Bone marrow smear — 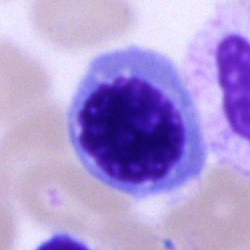 Specimen: bone marrow smear.
Cell: normoblast.
Lineage: erythroid.